Field centered on one cell; bone marrow aspirate smear: 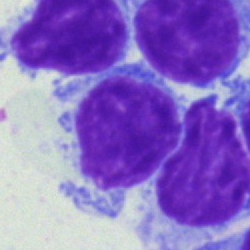

The cell shown is a lymphocyte.